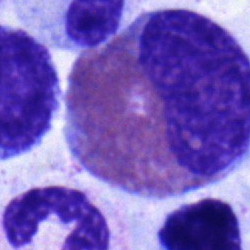
Specimen: bone marrow smear.
Cell: eosinophilic granulocyte.